40× oil immersion; bone marrow aspirate smear: 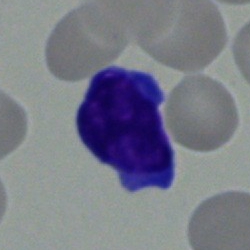
Showing a lymphocyte.